Bone marrow smear · single-cell crop.
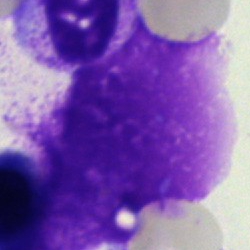 Morphology → artifact.